250×250. Bone marrow smear:
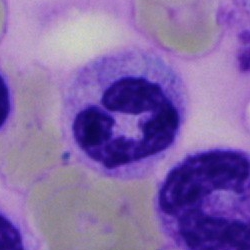 Impression → neutrophil (segmented).